Field centered on one cell; bone marrow smear: 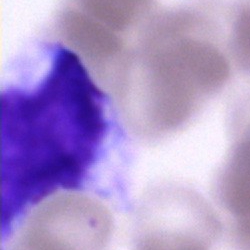
Morphology consistent with an unidentifiable cell.